Bone marrow smear:
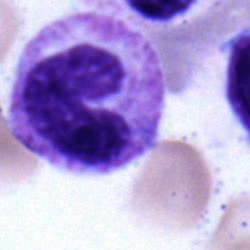This is a neutrophil (band).